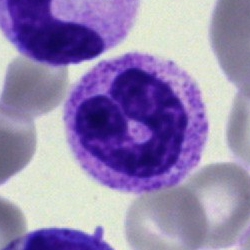
Bone marrow aspirate smear, cell at the center — neutrophil (segmented).